Cell of interest centered in the field; bone marrow aspirate smear — 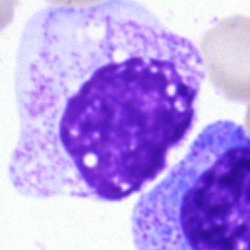This is a myelocyte.